Bone marrow smear; single-cell crop; MGG-stained — 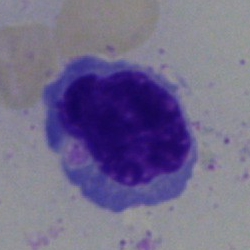 Specimen: bone marrow smear.
Morphological class: nucleated red blood cell.